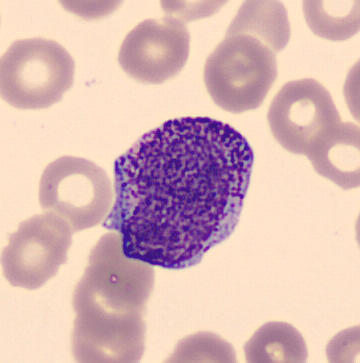Identified as a promyelocyte.